Bone marrow smear: 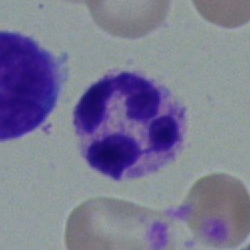
Cell at the center identified as a neutrophil (segmented).